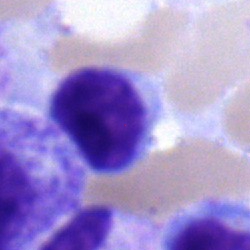 Q: What cell is this?
A: This is a lymphocyte.